Pappenheim-stained · bone marrow aspirate smear: 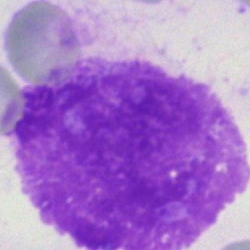{"cell_type": "artefact"}